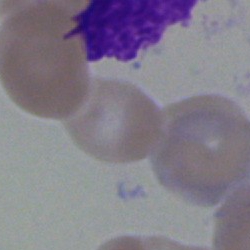 Q: What is shown here?
A: This is an artifact.